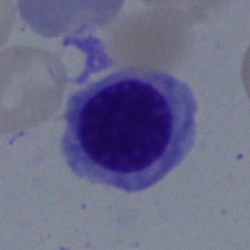Specimen: bone marrow smear.
Cell type: erythroblast.